40× oil immersion; bone marrow smear.
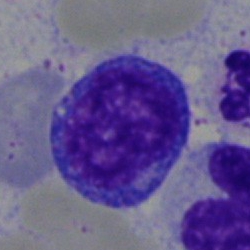

Q: What is shown here?
A: A lymphocyte.